40× oil immersion · bone marrow smear · image size 250×250 — 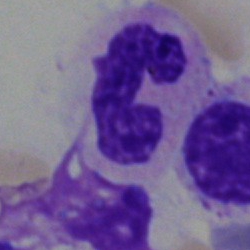

Q: Which cell type is shown here?
A: A neutrophil (segmented).